Bone marrow aspirate smear.
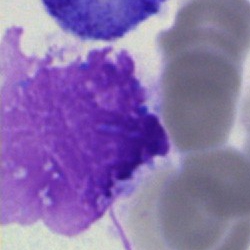Specimen: bone marrow smear.
Cell: artifact.